Bone marrow aspirate smear:
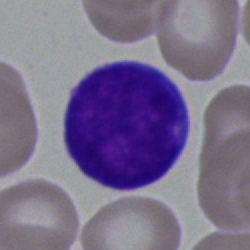

Morphological class — blast.